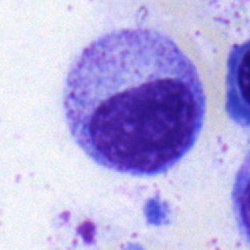

Classification = myelocyte.